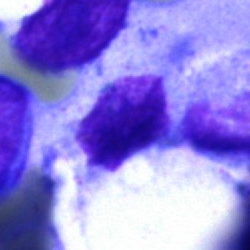Q: What is shown here?
A: An artifact.